40× oil immersion · bone marrow smear — 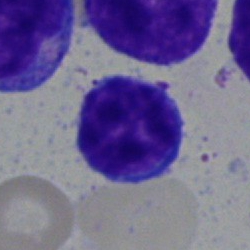Specimen: bone marrow aspirate smear.
Cell: lymphocyte.
Lineage: lymphoid.